Bone marrow aspirate smear: 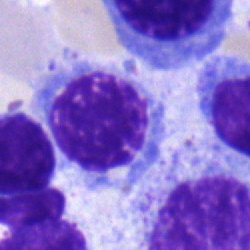 Impression → erythroblast.